May-Grünwald-Giemsa/Pappenheim stain · single-cell crop · bone marrow aspirate smear
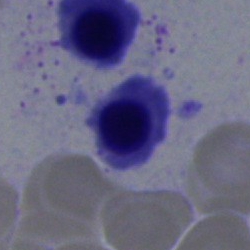 Classification — nucleated red blood cell.